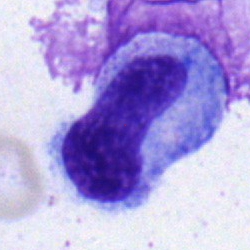
Q: What type of cell is this?
A: This is a metamyelocyte.